Bone marrow aspirate smear: 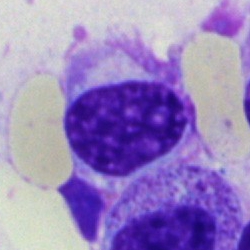Morphology → plasmacyte.